400×400. Peripheral blood film. Cropped around one cell.
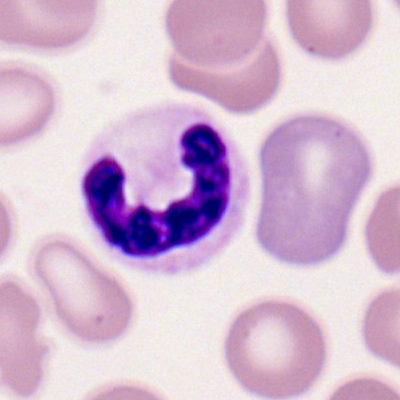Specimen: peripheral blood smear.
Cell type: neutrophil (segmented).